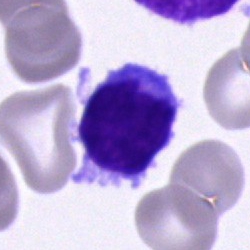

Q: What is shown here?
A: This is a lymphocyte.